Bone marrow smear:
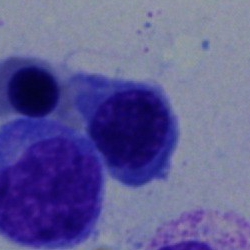 Classification — nucleated red blood cell.